Peripheral blood film:
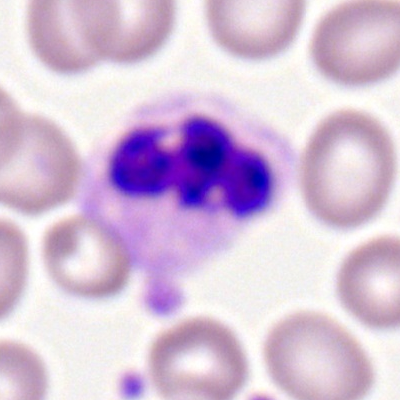Specimen: peripheral blood film.
Morphological class: polymorphonuclear neutrophil.
Lineage: myeloid.